Bone marrow aspirate smear. 250×250 px.
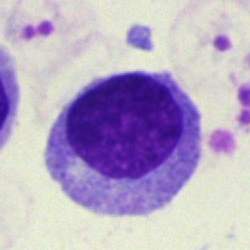 Morphology → myelocyte.